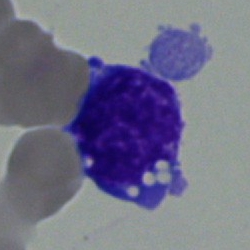

Q: What cell is this?
A: This is a blast.